Bone marrow smear.
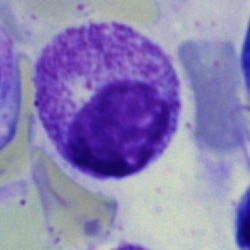Classification — myelocyte.